Bone marrow aspirate smear · 40× oil immersion — 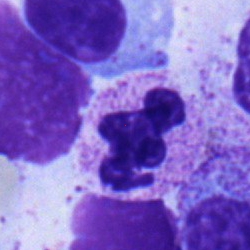Impression — neutrophil (segmented).